250×250 · bone marrow smear · MGG-stained
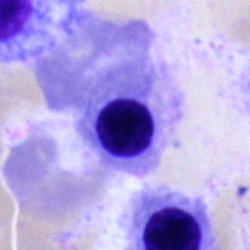
A nucleated red cell.